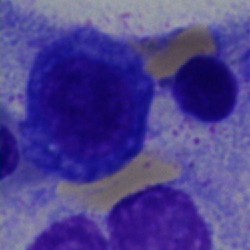

Specimen: bone marrow aspirate smear.
Cell: plasma cell.
Lineage: lymphoid.